Single-cell crop · 40× objective, oil immersion · bone marrow aspirate smear.
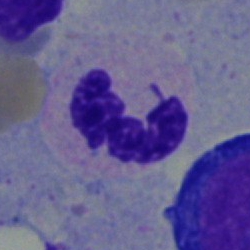Morphological class: neutrophil (segmented).